Bone marrow smear.
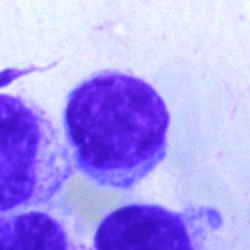 Morphological class = lymphocyte.